Peripheral blood smear; Romanowsky-stained:
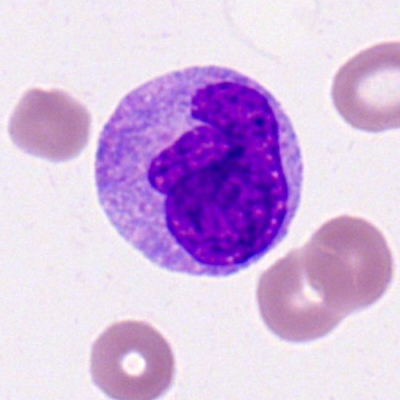{"cell_type": "monocyte", "lineage": "myeloid"}